Image size 250×250. Bone marrow smear.
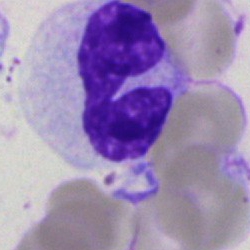
Q: What is the morphological classification of this cell?
A: Segmented neutrophil.